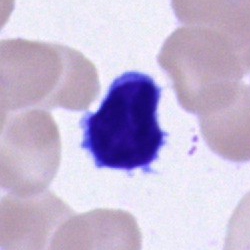

Bone marrow smear showing a lymphocyte.